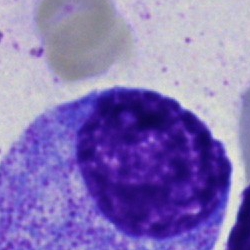
Q: What cell is this?
A: A progranulocyte.